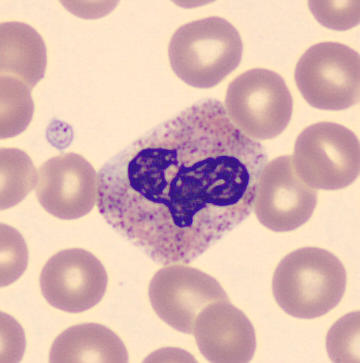

Q: What is the morphological classification of this cell?
A: Neutrophil (segmented).